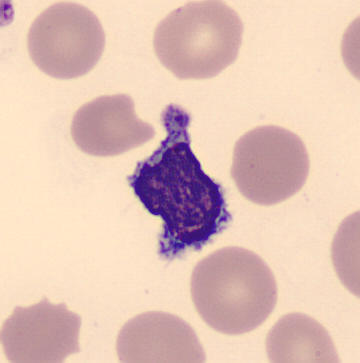Morphology → lymphocyte.